Automated cell imaging (CellaVision DM96); peripheral blood smear
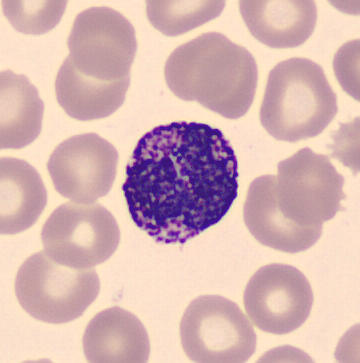This is a basophilic granulocyte.